Bone marrow aspirate smear. Cell of interest centered in the field. MGG-stained: 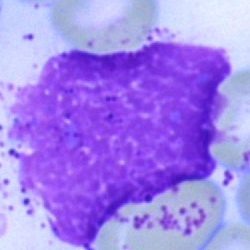 The cell shown is an artefact.